Peripheral blood smear · image size 400×400 · Romanowsky-type stain: 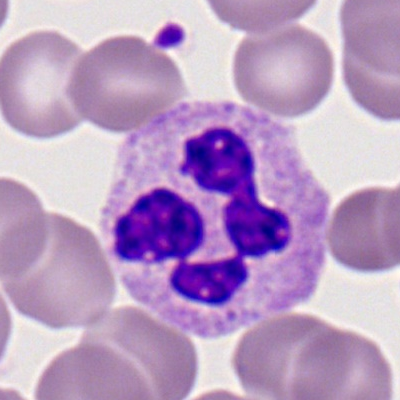 The morphological class is neutrophil (segmented).